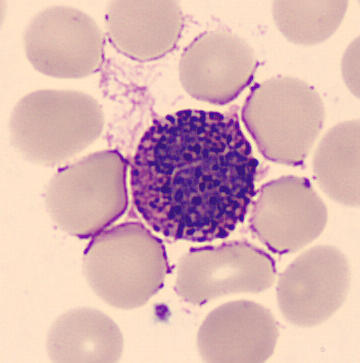

Preparation: Peripheral blood film. Cell = basophil.